Bone marrow smear — 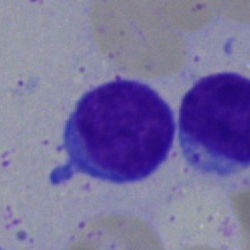
Cell at the center identified as a lymphocyte.